Single-cell crop; bone marrow smear; May-Grünwald-Giemsa/Pappenheim stain
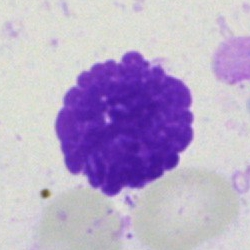

Artifact.